250 by 250 pixels · bone marrow smear:
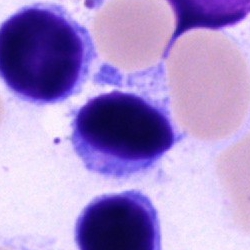

Q: What type of cell is this?
A: It is a lymphocyte.